Bone marrow smear; brightfield, 40× oil-immersion objective: 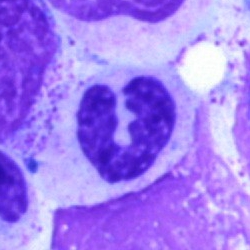 Specimen: bone marrow smear.
Cell type: neutrophil (segmented).